Peripheral blood smear: 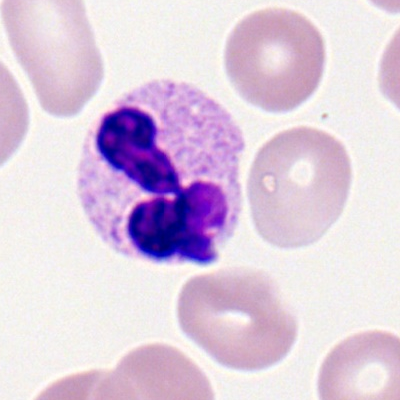 Morphological class = neutrophil (segmented).